Cell of interest centered in the field; bone marrow smear.
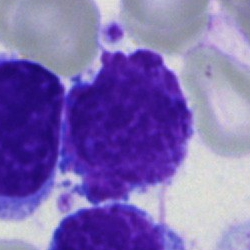

Cell: artefact.